Bone marrow smear — 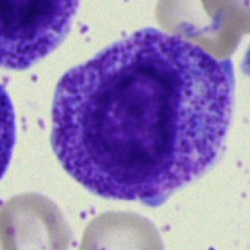

{"cell_type": "myelocyte"}